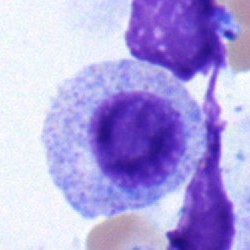
Myelocyte.